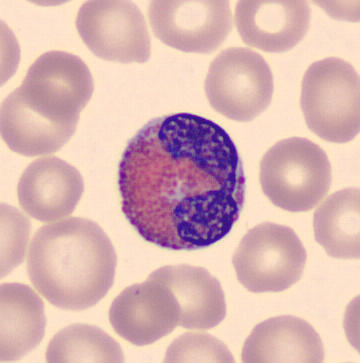

Peripheral blood film.

This is an eosinophil.